Bone marrow smear; cell of interest centered in the field; 40× oil immersion — 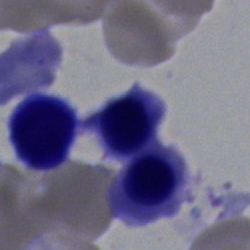
Morphological class — nucleated red cell.